40× oil immersion. Bone marrow aspirate smear
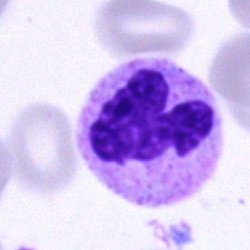

Morphology consistent with a segmented neutrophil.